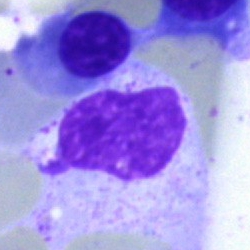 The classification is artefact.